Bone marrow smear · brightfield microscopy, 40× oil immersion — 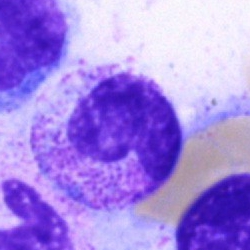
{"cell_type": "metamyelocyte", "lineage": "myeloid"}